Bone marrow aspirate smear — 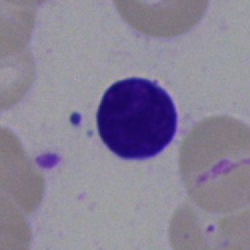Q: What is the morphological classification of this cell?
A: Lymphocyte.